Bone marrow smear
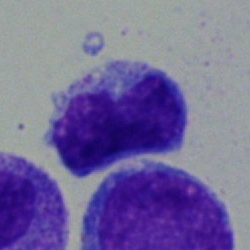

{"cell_type": "lymphocyte"}